Peripheral blood smear.
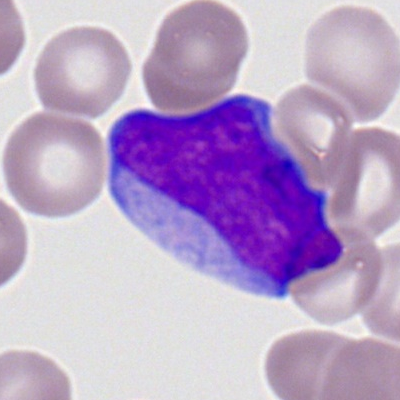
Specimen: peripheral blood smear.
Morphological class: myeloid blast.